Bone marrow aspirate smear. 250×250: 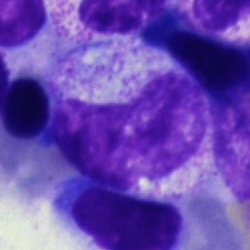 Band-form neutrophil.